Bone marrow smear
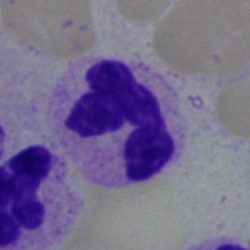
Polymorphonuclear neutrophil.